Peripheral blood film. 360×363 px. Cropped around one cell.
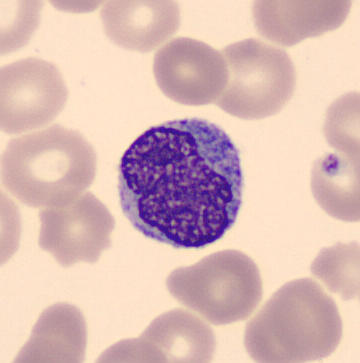 Specimen: peripheral blood smear.
Cell type: monocyte.